Peripheral blood smear.
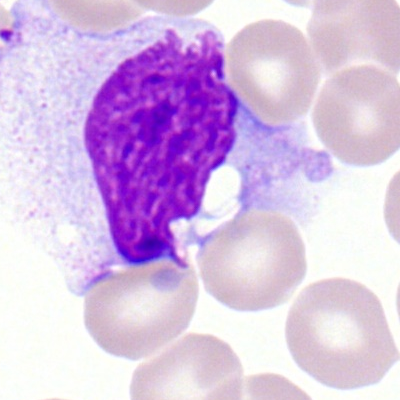
The cell shown is a monocyte.